Bone marrow aspirate smear:
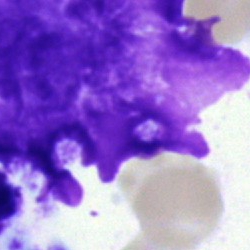

Q: What is shown here?
A: An artifact.